Bone marrow aspirate smear: 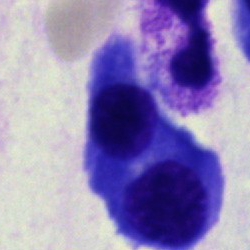
Q: What cell is this?
A: A normoblast.